Bone marrow smear. Pappenheim-stained. 250×250 px: 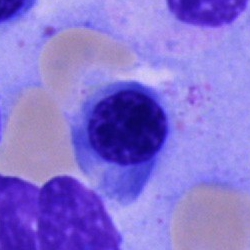

{"cell_type": "nucleated red cell", "lineage": "erythroid"}